Cropped around one cell · bone marrow smear · brightfield, 40× oil-immersion objective.
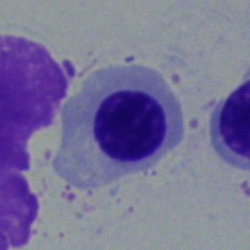
Specimen: bone marrow smear.
Morphological class: erythroblast.